250×250; bone marrow aspirate smear
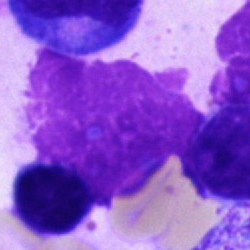 This is an artifact.